Bone marrow aspirate smear.
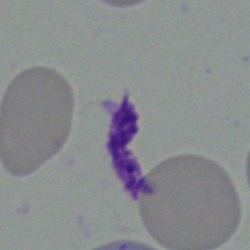 This is an artefact.